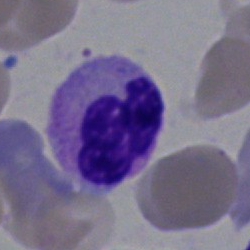 Morphology consistent with a segmented neutrophil.